250 by 250 pixels · bone marrow smear.
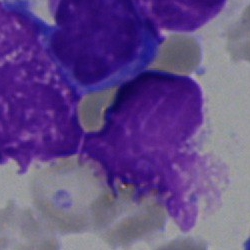Cell at the center identified as an artifact.